250×250; 40× oil immersion; bone marrow smear: 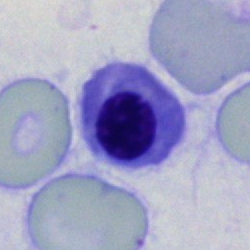A nucleated red blood cell.